Peripheral blood film — 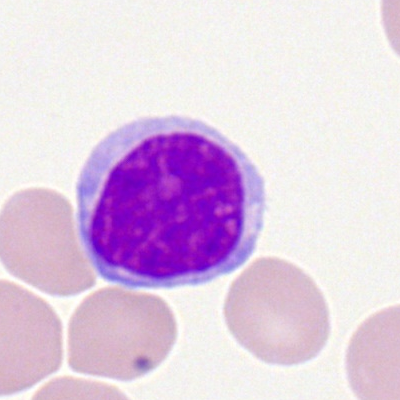

Q: What type of cell is this?
A: A typical lymphocyte.